Single-cell crop; bone marrow smear
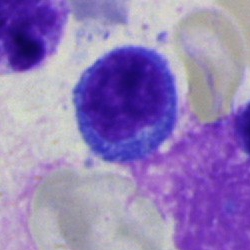

Cell at the center identified as a lymphocyte.